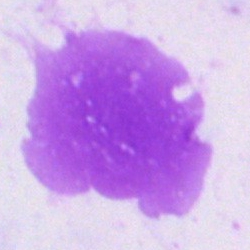Specimen: bone marrow aspirate smear.
Cell type: artifact.